Bone marrow smear: 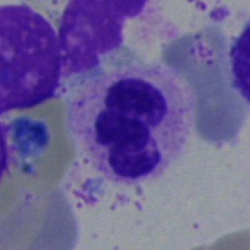Morphology — neutrophil (segmented).